Bone marrow smear:
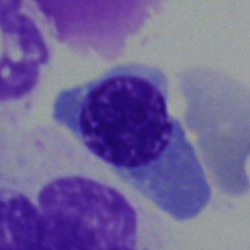Morphology consistent with an erythroblast.